Cropped around one cell; brightfield microscopy, 40× oil immersion; bone marrow aspirate smear: 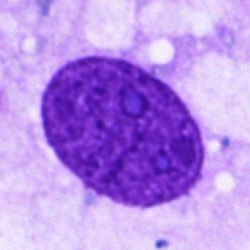
Cell type: artefact.